400 by 400 pixels. Romanowsky-stained. Peripheral blood film — 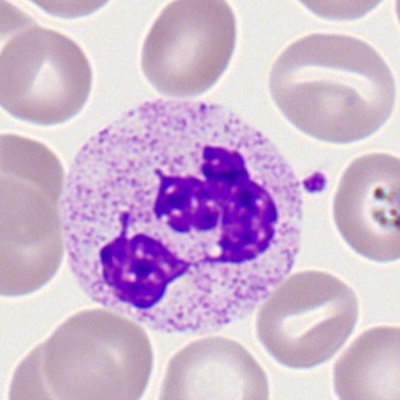Impression — neutrophil (segmented).